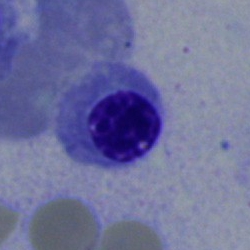Impression → erythroblast.